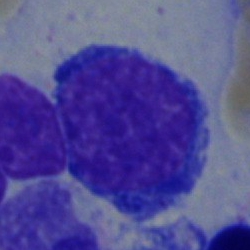
Cell type = nucleated red cell.